Peripheral blood smear
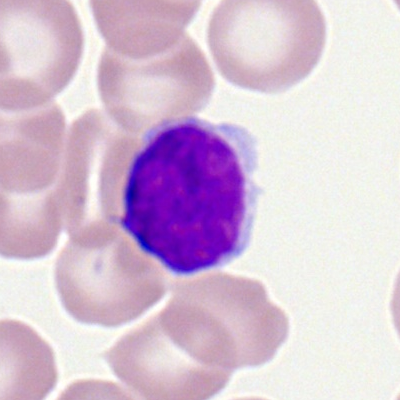 Classification: typical lymphocyte.